Bone marrow smear — 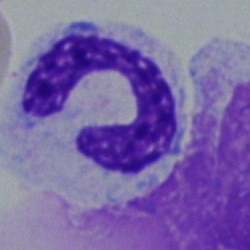 Cell at the center identified as a band neutrophil.